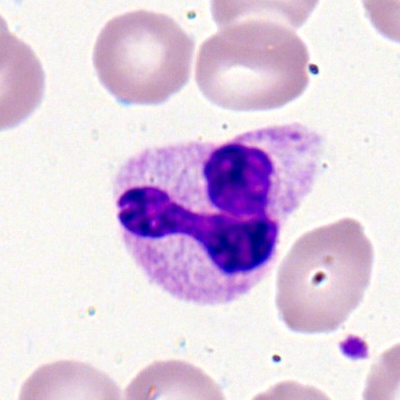
Cell: polymorphonuclear neutrophil.